Image size 250×250. Bone marrow aspirate smear
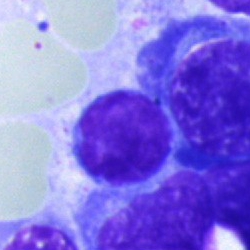Q: What cell is this?
A: Lymphocyte.